250×250. Bone marrow aspirate smear.
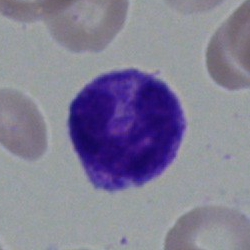A segmented neutrophil.